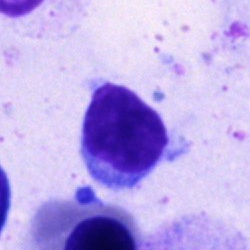

{"cell_type": "lymphocyte", "lineage": "lymphoid"}